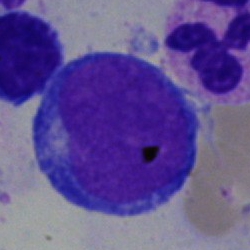
Specimen: bone marrow smear.
Morphological class: proerythroblast.